Bone marrow smear.
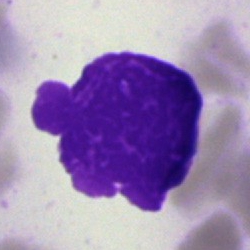 {"cell_type": "artifact"}